Pappenheim-stained · 250×250 · bone marrow aspirate smear:
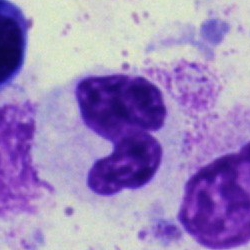 Impression → segmented neutrophil.